Image size 250×250 · bone marrow aspirate smear: 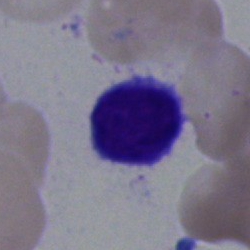 {"cell_type": "lymphocyte", "lineage": "lymphoid"}